Bone marrow aspirate smear; 40× objective, oil immersion:
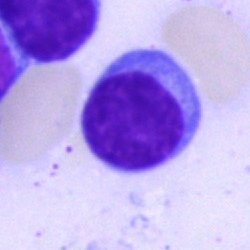Specimen: bone marrow smear.
Morphological class: lymphocyte.